Bone marrow aspirate smear; 250×250 px; brightfield microscopy, 40× oil immersion.
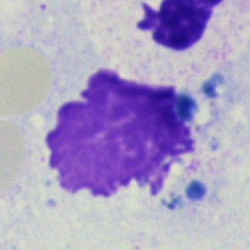Cell: artefact.